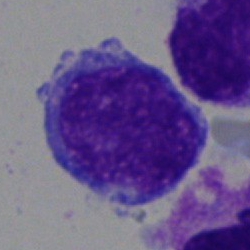 The cell is blast cell.